Bone marrow smear. Pappenheim-stained
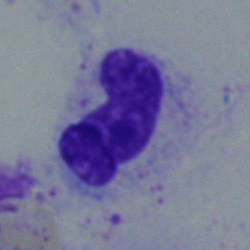

Cell at the center identified as a band neutrophil.